Peripheral blood smear. 400 by 400 pixels — 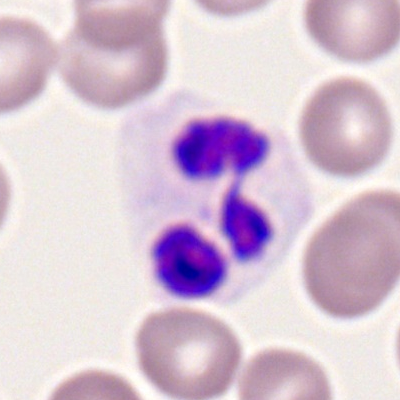

{"cell_type": "neutrophil (segmented)"}